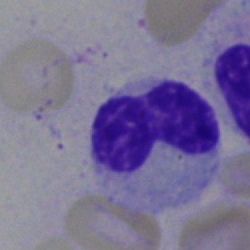 The morphological class is stab cell.